Peripheral blood smear; Romanowsky-stained; brightfield, 100× oil-immersion objective.
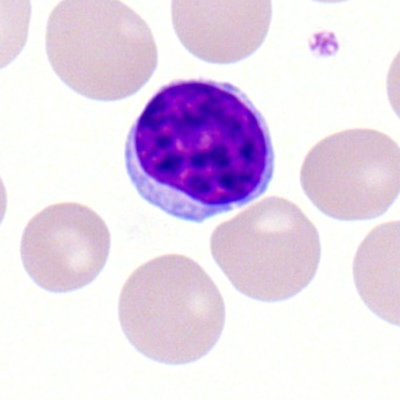
Impression — lymphocyte.